Field centered on one cell · bone marrow aspirate smear: 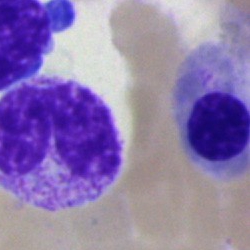

Q: What type of cell is this?
A: A band neutrophil.